May-Grünwald-Giemsa stain; 40× objective, oil immersion; bone marrow smear.
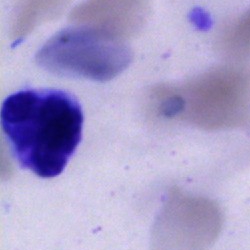

Showing an artifact.